Bone marrow smear
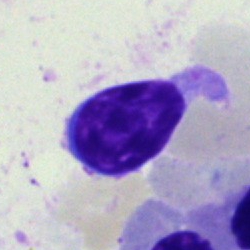
Cell at the center identified as a lymphocyte.